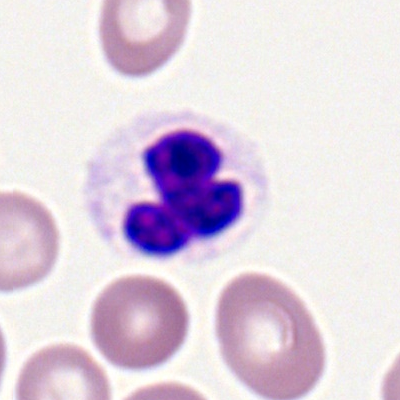Polymorphonuclear neutrophil.